Bone marrow smear · Pappenheim-stained:
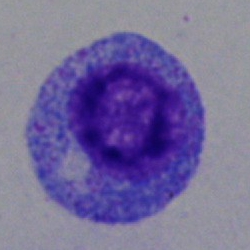Cell type — myelocyte.